Bone marrow smear
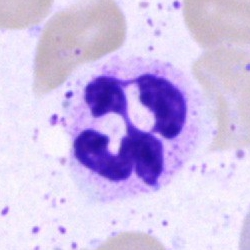Cell type = polymorphonuclear neutrophil.